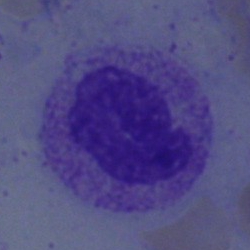

Morphology — metamyelocyte.